Bone marrow smear — 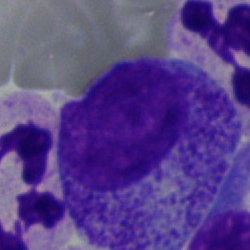
{"cell_type": "myelocyte", "lineage": "myeloid"}